Bone marrow aspirate smear; Pappenheim-stained; 250 by 250 pixels — 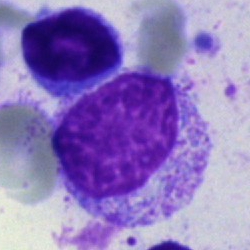Classification: myelocyte.